Pappenheim-stained · bone marrow aspirate smear — 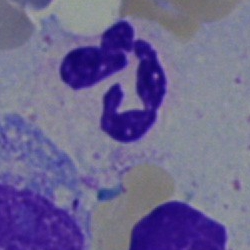Cell: segmented neutrophil.